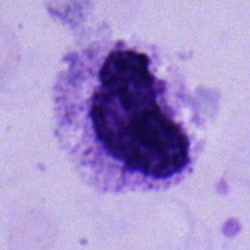Specimen: bone marrow smear.
Cell type: metamyelocyte.
Lineage: myeloid.